Single-cell crop. Bone marrow aspirate smear.
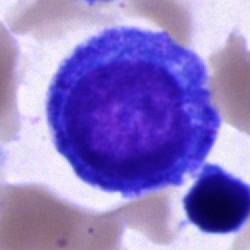
Specimen: bone marrow smear.
Morphological class: progranulocyte.
Lineage: myeloid.